Bone marrow aspirate smear · cropped around one cell — 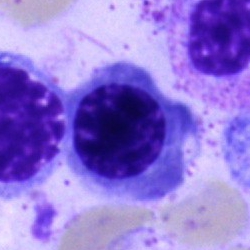
Specimen: bone marrow smear.
Morphological class: normoblast.